40× objective, oil immersion; bone marrow smear
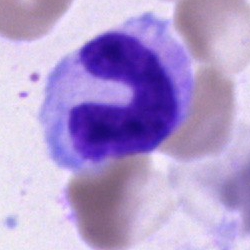Q: What cell is this?
A: A band-form neutrophil.